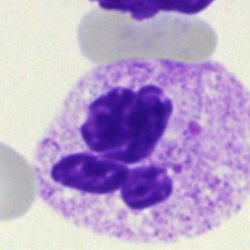 Morphology → neutrophil (segmented).